Bone marrow aspirate smear. 40× oil immersion
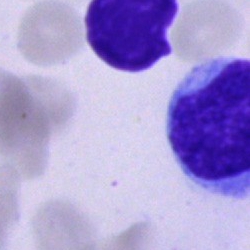Q: What is the morphological classification of this cell?
A: It is an unidentifiable cell.